MGG-stained; bone marrow smear:
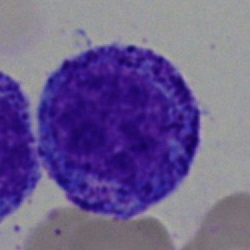

Specimen: bone marrow smear.
Cell type: promyelocyte.